Bone marrow smear.
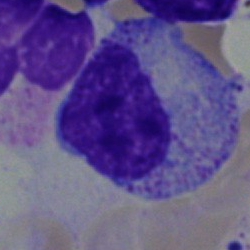The classification is myelocyte.